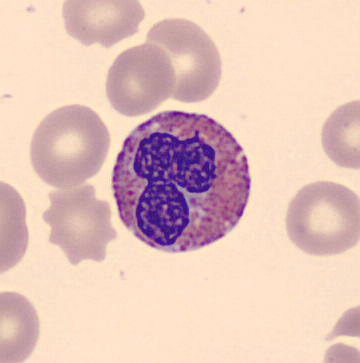
Q: Which cell type is shown here?
A: It is an eosinophilic granulocyte. Image: Peripheral blood smear; imaged on a CellaVision DM96 analyser; field centered on one cell.